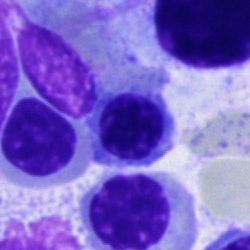 Impression → normoblast.